Bone marrow aspirate smear; field centered on one cell
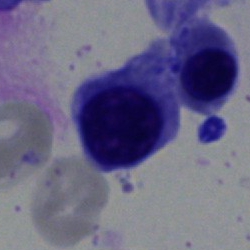An erythroblast.